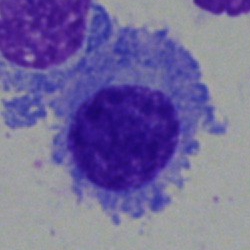

Cell = plasma cell.